250 by 250 pixels. Bone marrow smear:
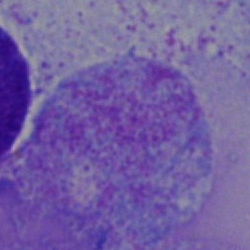Morphological class: artifact.